Bone marrow aspirate smear: 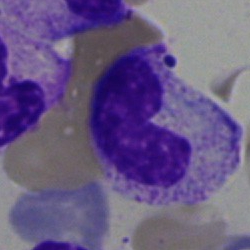
The cell type is band-form neutrophil.